Bone marrow aspirate smear
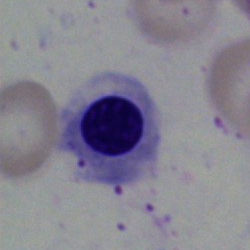

Specimen: bone marrow aspirate smear.
Cell type: erythroblast.